Bone marrow aspirate smear: 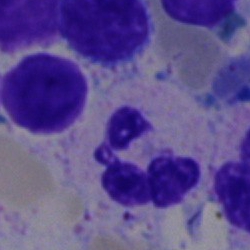 Polymorphonuclear neutrophil.